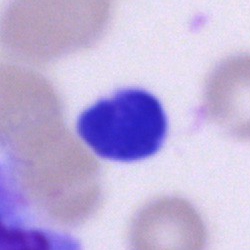Q: What is shown here?
A: It is an artefact.